Bone marrow smear — 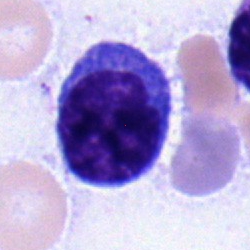A lymphocyte.